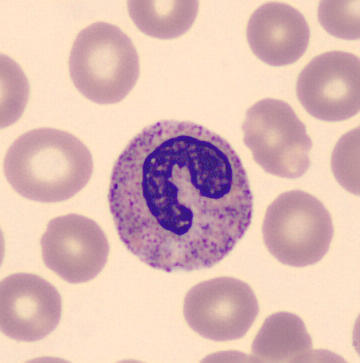Cell at the center identified as a neutrophil (band).

Image: Image size 360×363; peripheral blood smear.